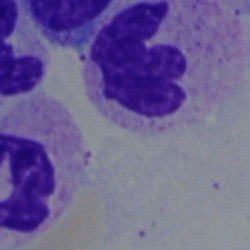
Specimen: bone marrow aspirate smear.
Cell: polymorphonuclear neutrophil.